100× objective, oil immersion · Romanowsky-type stain · peripheral blood smear — 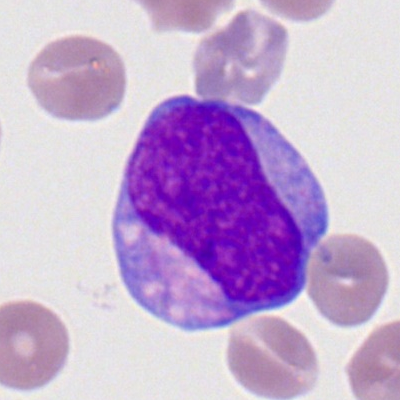A myeloblast.